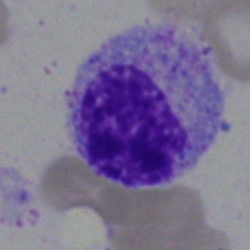 The cell type is myelocyte.